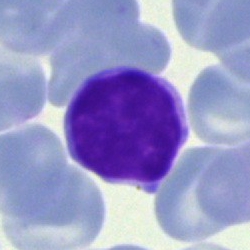 Q: Which cell type is shown here?
A: This is a lymphocyte.